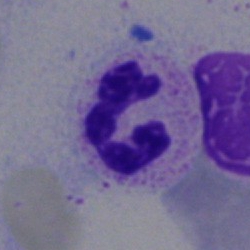
{"cell_type": "neutrophil (segmented)", "lineage": "myeloid"}